Bone marrow aspirate smear; brightfield, 40× oil-immersion objective.
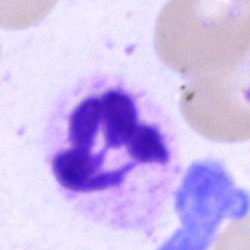 Impression → polymorphonuclear neutrophil.